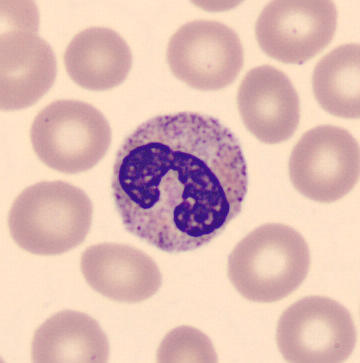

360 by 363 pixels. CellaVision DM96 digital cell image. Peripheral blood film.
Classification = neutrophil (band).